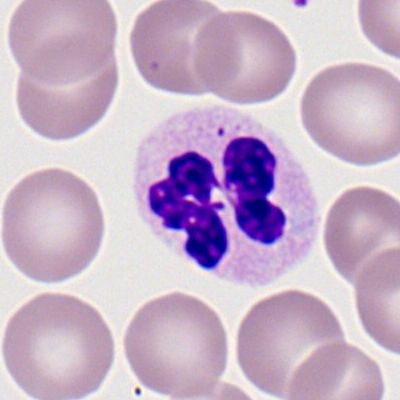

Peripheral blood smear showing a segmented neutrophil.